May-Grünwald-Giemsa/Pappenheim stain. Bone marrow aspirate smear:
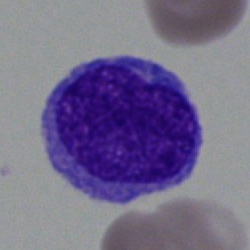 The cell shown is a blast.